Field centered on one cell · May-Grünwald-Giemsa/Pappenheim stain · bone marrow smear — 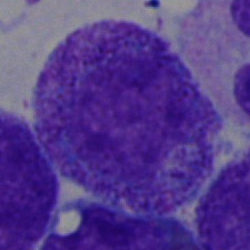

This is a myelocyte.